Bone marrow smear:
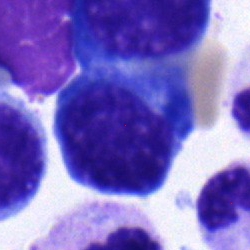
Morphological class = erythroblast.